Bone marrow aspirate smear: 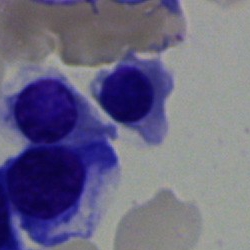
{"cell_type": "erythroblast"}